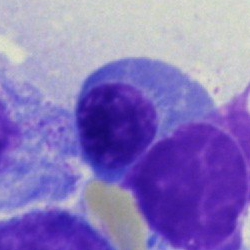

Single-cell crop from a bone marrow smear: nucleated red cell.